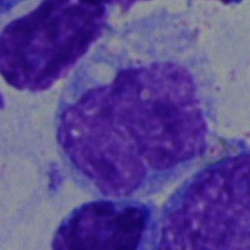 Morphological class: monocyte.